Bone marrow aspirate smear: 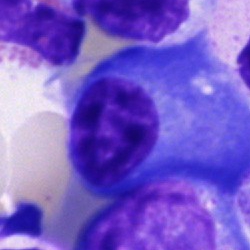
Q: What is shown here?
A: Plasma cell.